Single-cell crop; bone marrow aspirate smear; MGG-stained
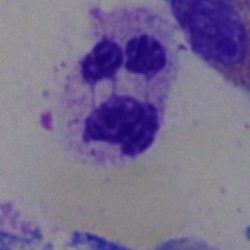Morphology consistent with a neutrophil (segmented).